Peripheral blood film:
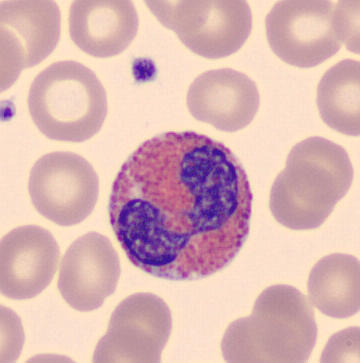
{"cell_type": "eosinophilic granulocyte", "lineage": "myeloid"}